Bone marrow aspirate smear. May-Grünwald-Giemsa stain.
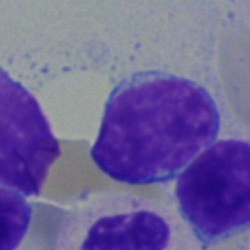Specimen: bone marrow smear.
Classification: lymphocyte.
Lineage: lymphoid.